Bone marrow smear. Field centered on one cell:
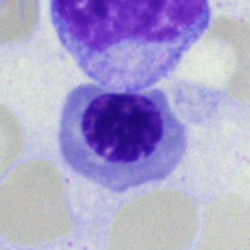
The cell shown is a normoblast.